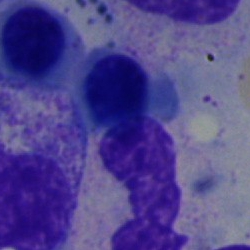 Q: What is the morphological classification of this cell?
A: A nucleated red cell.